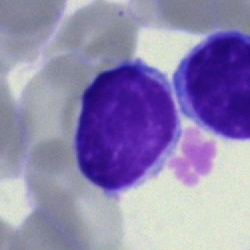
Specimen: bone marrow smear.
Morphological class: lymphocyte.
Lineage: lymphoid.